May-Grünwald-Giemsa/Pappenheim stain · bone marrow smear
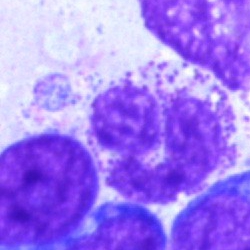Neutrophil (segmented).